Bone marrow smear — 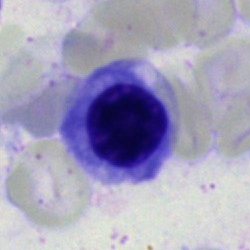

Impression → nucleated red cell.